Brightfield, 40× oil-immersion objective; Pappenheim-stained; bone marrow smear:
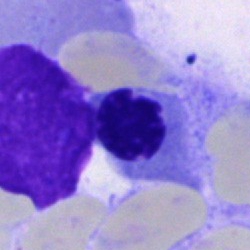

Impression → normoblast.